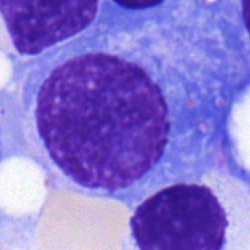 Cell type: plasmacyte.